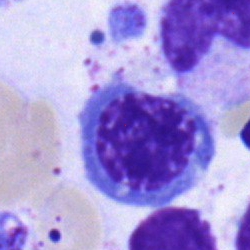Morphology consistent with a nucleated red cell.